Bone marrow aspirate smear:
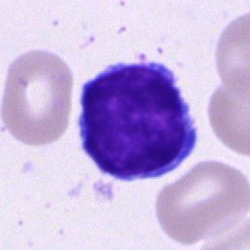 {"cell_type": "lymphocyte", "lineage": "lymphoid"}